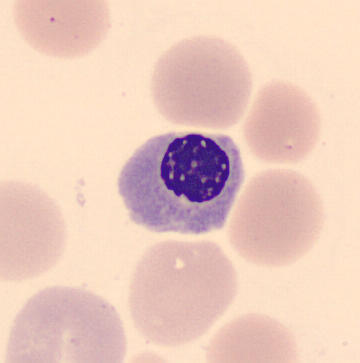Cell: nucleated red blood cell. 360×363 px; peripheral blood film.